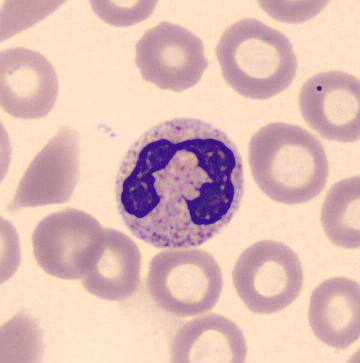The morphological class is polymorphonuclear neutrophil. Peripheral blood film.